Bone marrow smear; 250×250.
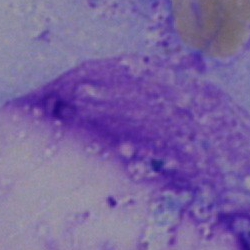 Morphology — artifact.